Bone marrow smear.
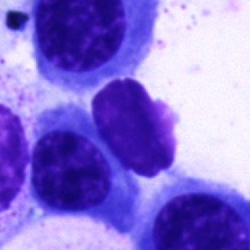 Classification = artifact.